May-Grünwald-Giemsa/Pappenheim stain. Bone marrow smear — 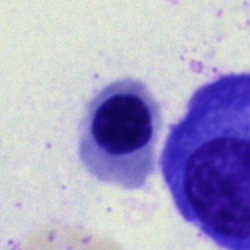Showing an erythroblast.